40× objective, oil immersion. Bone marrow aspirate smear: 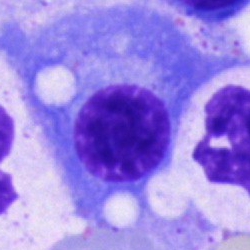
The cell shown is a plasmacyte.